Image size 250×250; bone marrow aspirate smear:
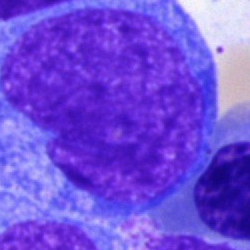
Morphological class — blast.